Bone marrow aspirate smear
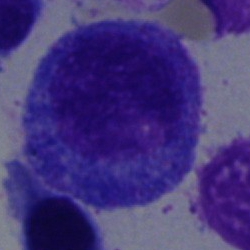This is a promyelocyte.